Bone marrow aspirate smear.
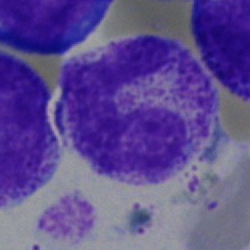
Impression → neutrophil (band).